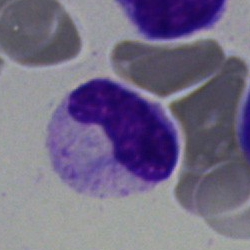

Specimen: bone marrow smear.
Morphological class: band-form neutrophil.
Lineage: myeloid.